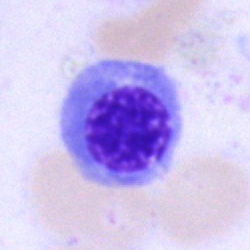Cell — erythroblast.